Bone marrow aspirate smear.
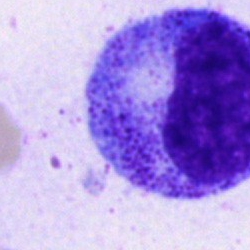 Impression → progranulocyte.